Bone marrow aspirate smear · brightfield microscopy, 40× oil immersion · single-cell crop: 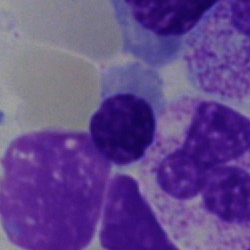

This is an erythroblast.